Bone marrow smear; 250 by 250 pixels; 40× objective, oil immersion
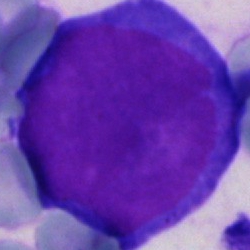

Q: What is the morphological classification of this cell?
A: This is a blast cell.